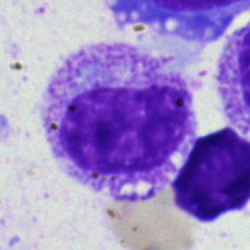
Morphological class = myelocyte.